Bone marrow aspirate smear:
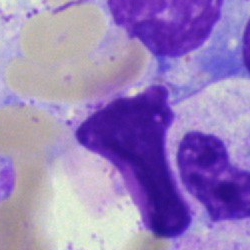An artefact.